Bone marrow smear — 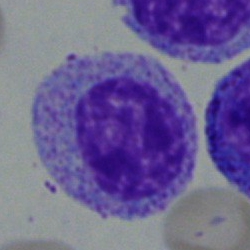The classification is myelocyte.